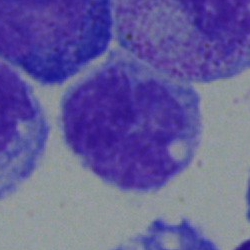
Single-cell crop from a bone marrow smear: monocyte.